Bone marrow smear; cell of interest centered in the field; May-Grünwald-Giemsa stain.
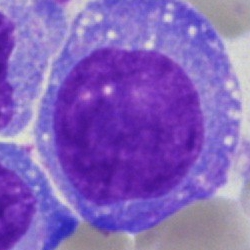 Morphological class = blast.